Bone marrow aspirate smear · field centered on one cell.
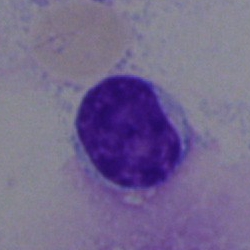
Specimen: bone marrow smear.
Cell: lymphocyte.
Lineage: lymphoid.